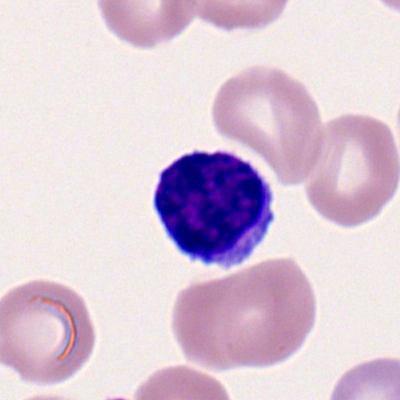
Single-cell crop from a peripheral blood smear: lymphocyte.